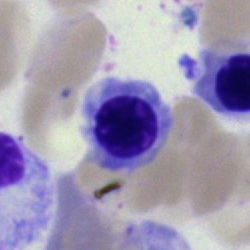

Erythroblast.